250×250; bone marrow smear; brightfield, 40× oil-immersion objective — 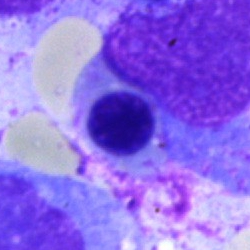 {"cell_type": "nucleated red cell"}